Brightfield, 40× oil-immersion objective. 250 by 250 pixels. Bone marrow aspirate smear
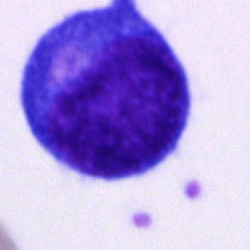 Specimen: bone marrow aspirate smear.
Classification: blast cell.